40× oil immersion · bone marrow smear:
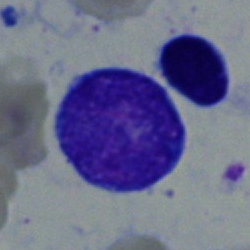

Showing a blast.